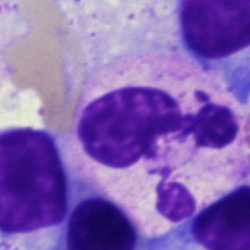 Impression → neutrophil (segmented).